Bone marrow smear:
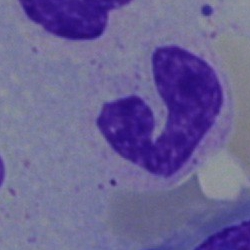 Specimen: bone marrow aspirate smear.
Cell type: band neutrophil.
Lineage: myeloid.